250 by 250 pixels. Bone marrow aspirate smear. May-Grünwald-Giemsa/Pappenheim stain — 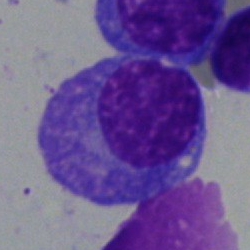Impression → plasmacyte.